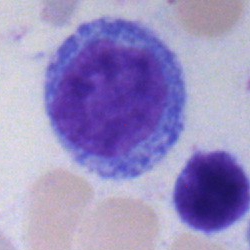

Single-cell crop from a bone marrow smear: progranulocyte.